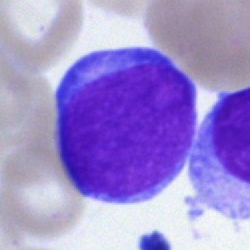Morphology — blast.